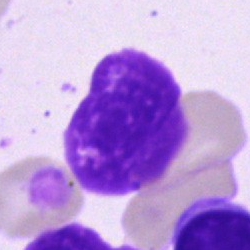Specimen: bone marrow smear.
Cell: artefact.